MGG-stained · bone marrow aspirate smear.
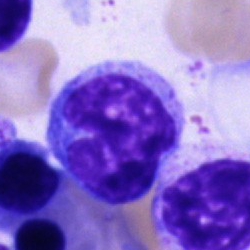

Specimen: bone marrow smear.
Classification: monocyte.
Lineage: myeloid.